40× objective, oil immersion; bone marrow aspirate smear: 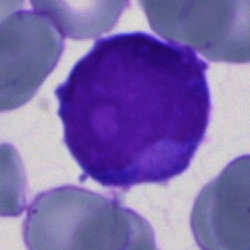Morphology — blast.